Bone marrow aspirate smear.
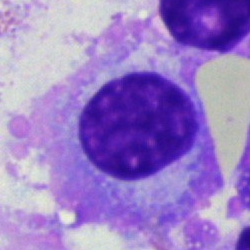 Showing a plasma cell.